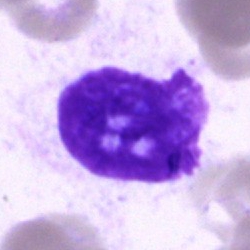Morphology — artifact.